Pappenheim-stained · bone marrow smear.
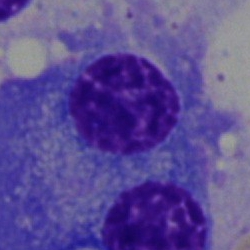 Showing a plasmacyte.